Brightfield, 40× oil-immersion objective · May-Grünwald-Giemsa stain · bone marrow aspirate smear
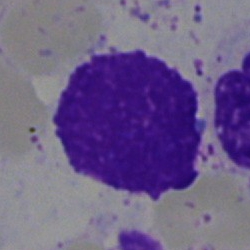 Q: What is shown here?
A: It is an artifact.